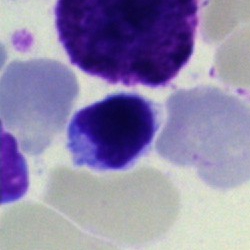 Cell at the center identified as a lymphocyte.